MGG-stained · 250×250 px · bone marrow smear: 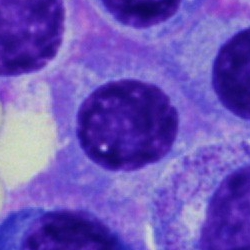Cell: plasmacyte.